Bone marrow smear.
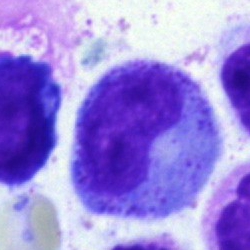This is a promyelocyte.